Image size 250×250; bone marrow aspirate smear.
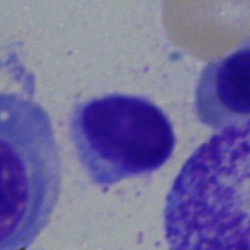
Classification = lymphocyte.